Bone marrow aspirate smear.
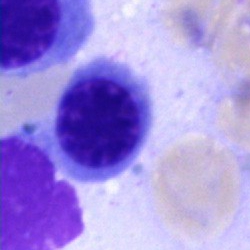

Morphological class — normoblast.